Cell of interest centered in the field. Bone marrow smear. May-Grünwald-Giemsa stain:
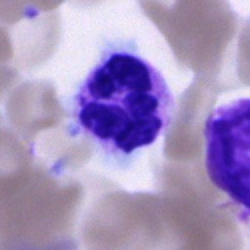This is a segmented neutrophil.